Peripheral blood smear; 400×400 px; 100× oil immersion, 14.14 px/µm
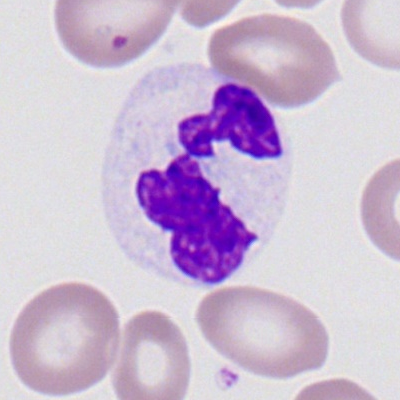
The cell shown is a polymorphonuclear neutrophil.